Bone marrow smear
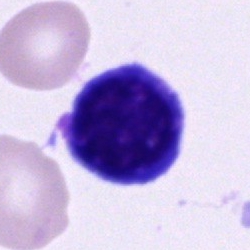
Morphology consistent with an unidentifiable cell.